Bone marrow aspirate smear. Brightfield, 40× oil-immersion objective. Pappenheim-stained.
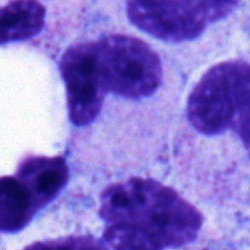Specimen: bone marrow aspirate smear.
Cell type: neutrophil (band).